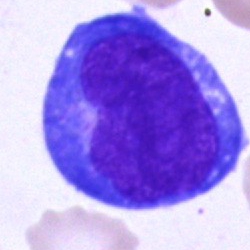

Specimen: bone marrow smear.
Morphological class: blast.